May-Grünwald-Giemsa stain · bone marrow smear: 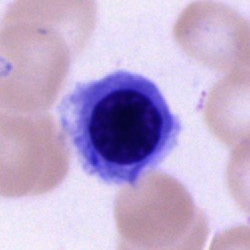
Impression → normoblast.